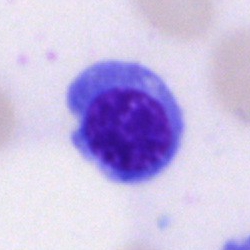{"cell_type": "nucleated red blood cell", "lineage": "erythroid"}